Brightfield, 40× oil-immersion objective · bone marrow aspirate smear · 250×250: 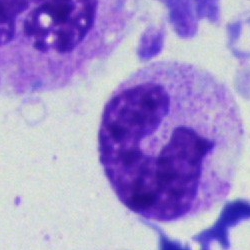

Showing a stab cell.